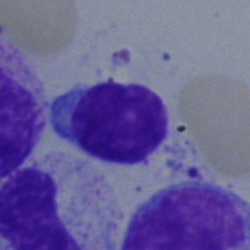

Q: Which cell type is shown here?
A: A lymphocyte.